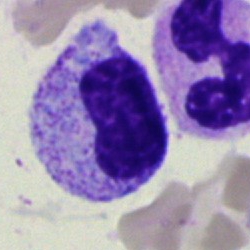 Specimen: bone marrow smear.
Classification: metamyelocyte.
Lineage: myeloid.